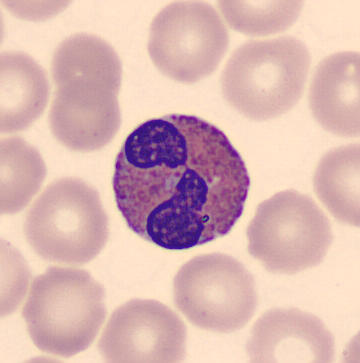The classification is eosinophilic granulocyte.

Image: Peripheral blood smear.